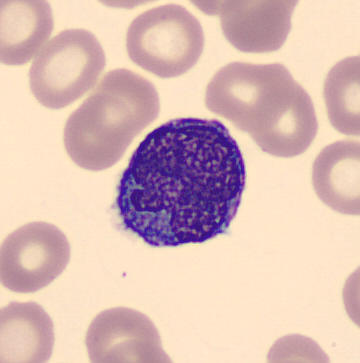 Cell at the center identified as a monocyte.
Preparation: Peripheral blood smear · CellaVision DM96 · image size 360×363.